Single-cell crop; image size 250×250; bone marrow aspirate smear — 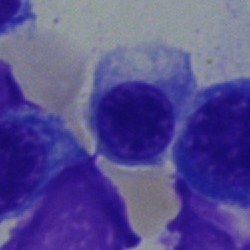

Impression — erythroblast.